Bone marrow aspirate smear
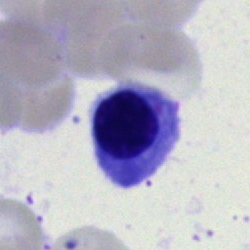 Specimen: bone marrow smear.
Morphological class: erythroblast.